Peripheral blood smear; 400×400 px — 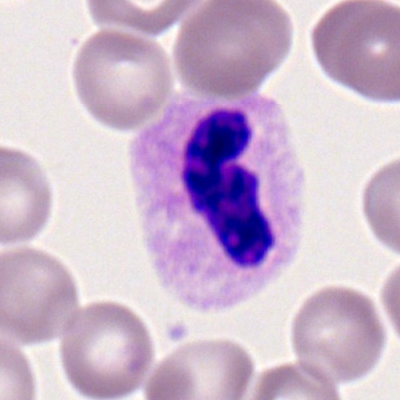 Cell at the center identified as a polymorphonuclear neutrophil.